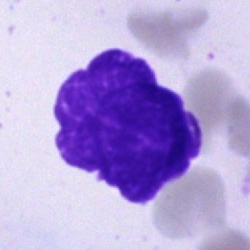

Morphology → artifact.